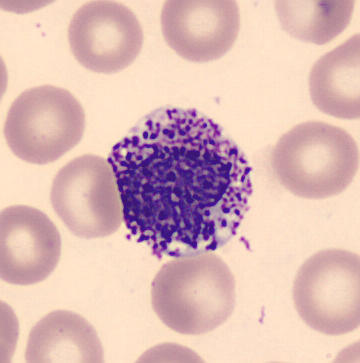
Classification = basophil.
Image: Peripheral blood smear; MGG-stained.